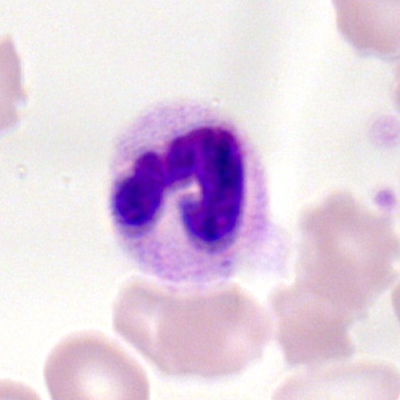 Specimen: peripheral blood film.
Cell: segmented neutrophil.